Peripheral blood film: 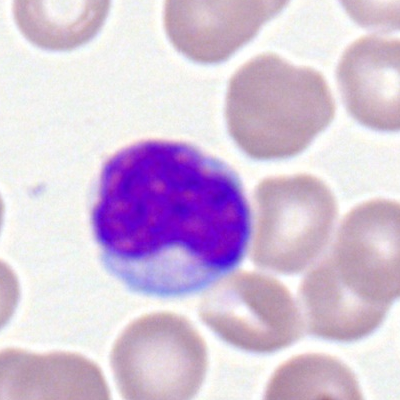
Q: What cell is this?
A: This is a typical lymphocyte.